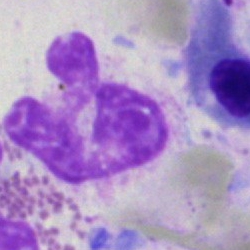 The cell type is artifact.